Bone marrow aspirate smear — 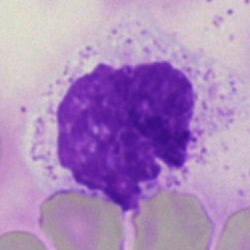 Showing an artifact.